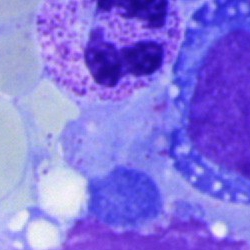
Impression → artefact.